40× objective, oil immersion · bone marrow smear: 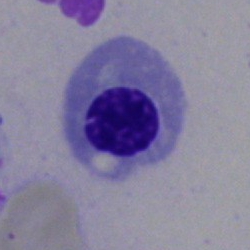
A nucleated red blood cell.